Bone marrow smear: 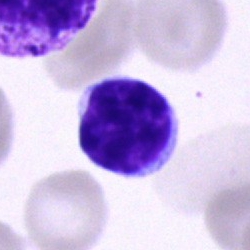 Q: What cell is this?
A: Lymphocyte.